Bone marrow smear:
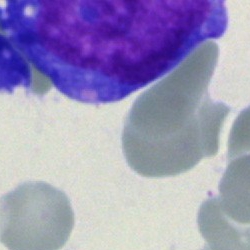Q: What is shown here?
A: A blast.